Bone marrow aspirate smear:
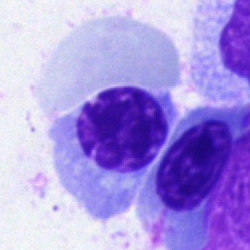This is a normoblast.